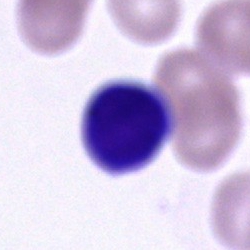 Q: What type of cell is this?
A: This is an unidentifiable cell.